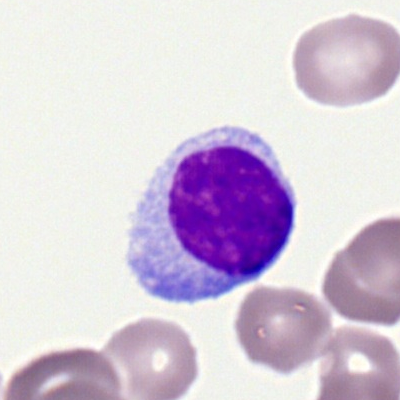
Morphological class: lymphocyte.